Bone marrow aspirate smear. 250 by 250 pixels
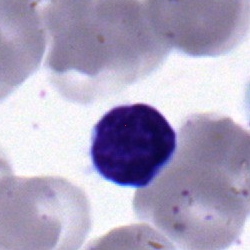
Cell — lymphocyte.